Cell of interest centered in the field · bone marrow aspirate smear
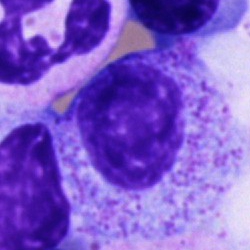 Cell = progranulocyte.